250 by 250 pixels · bone marrow aspirate smear — 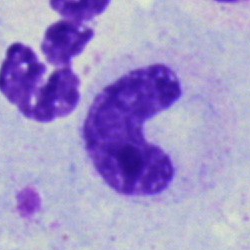
Morphology consistent with a band neutrophil.